Bone marrow smear. 250×250 px — 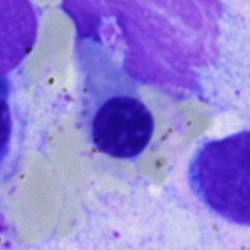
Specimen: bone marrow aspirate smear.
Morphological class: erythroblast.